Field centered on one cell. Bone marrow smear. May-Grünwald-Giemsa/Pappenheim stain
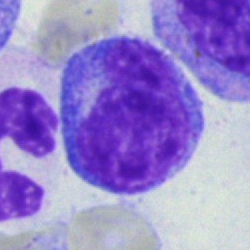Showing a monocyte.